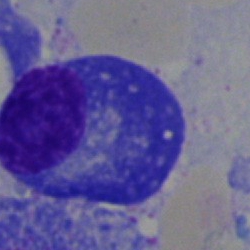
Classification: plasma cell.